250×250 px. 40× objective, oil immersion. Bone marrow aspirate smear:
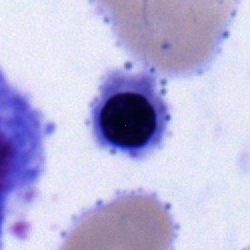

The classification is nucleated red blood cell.